Bone marrow aspirate smear
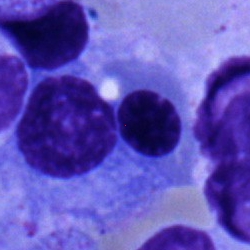 Showing an erythroblast.